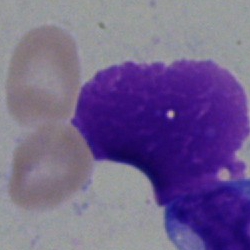 Single-cell crop from a bone marrow smear: artefact.